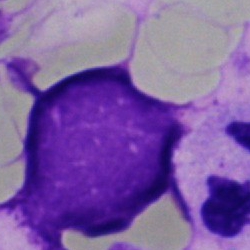

{"cell_type": "artifact"}